Bone marrow smear · single-cell crop · May-Grünwald-Giemsa/Pappenheim stain: 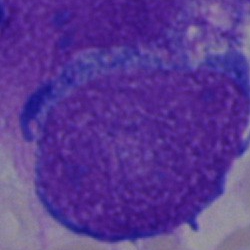 The cell shown is an artefact.